Bone marrow aspirate smear: 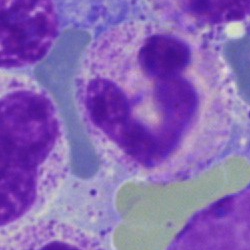
Morphological class — polymorphonuclear neutrophil.